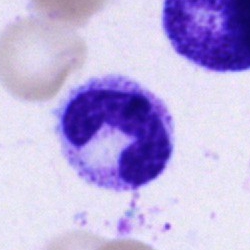

{"cell_type": "stab cell"}